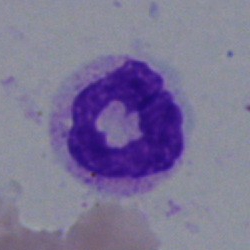
Single-cell crop from a bone marrow smear: polymorphonuclear neutrophil.